Bone marrow aspirate smear: 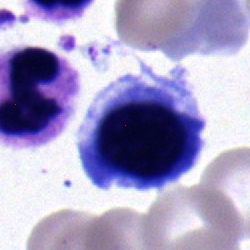

This is a nucleated red blood cell.